May-Grünwald-Giemsa stain · bone marrow aspirate smear
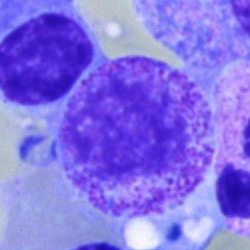 The classification is myelocyte.